Peripheral blood smear; cropped around one cell: 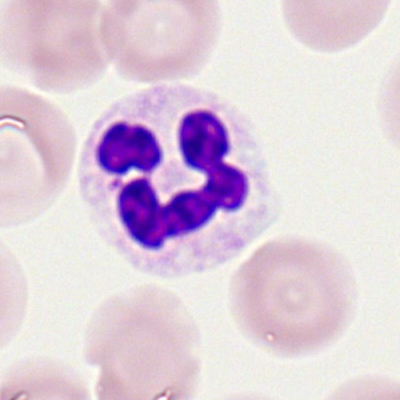

{"cell_type": "segmented neutrophil", "lineage": "myeloid"}